Field centered on one cell; bone marrow smear — 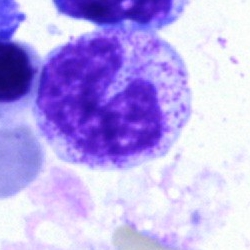
Q: What is shown here?
A: A stab cell.